Bone marrow smear · May-Grünwald-Giemsa stain.
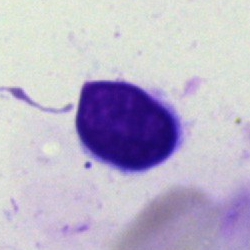 A lymphocyte.